Field centered on one cell · bone marrow smear.
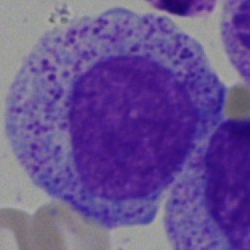 Morphological class — progranulocyte.